Bone marrow aspirate smear; 250×250: 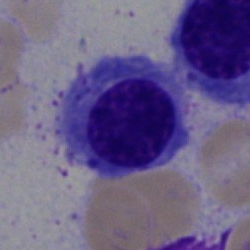
Nucleated red cell.